Cropped around one cell. Bone marrow aspirate smear. Brightfield, 40× oil-immersion objective:
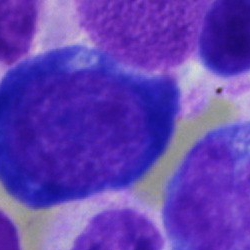 Pronormoblast.